Peripheral blood smear — 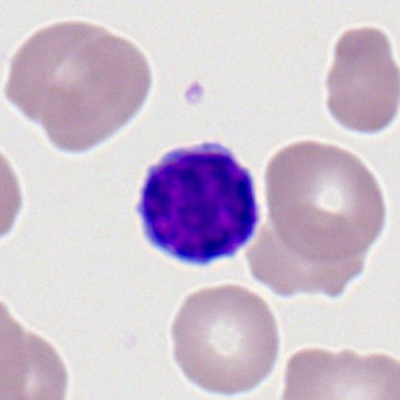 Classification = lymphocyte.